Bone marrow smear.
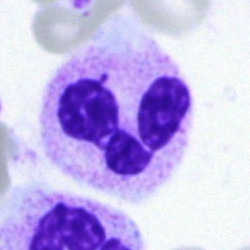This is a polymorphonuclear neutrophil.